Bone marrow smear; single-cell crop — 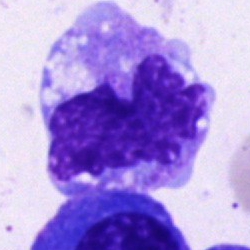

A monocyte.